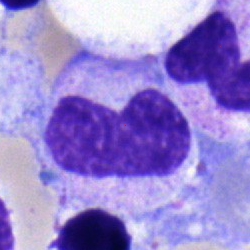 Morphological class — metamyelocyte.